Bone marrow smear
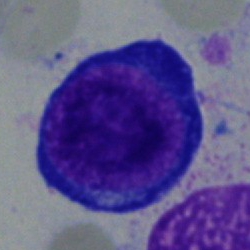 Q: Which cell type is shown here?
A: A proerythroblast.